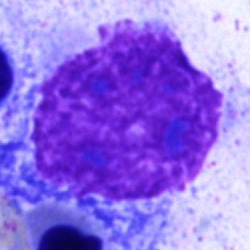The classification is artifact.